Bone marrow smear:
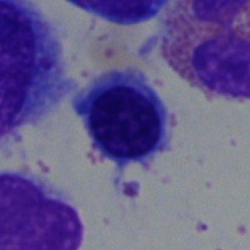 The cell is nucleated red cell.